MGG-stained. Peripheral blood smear:
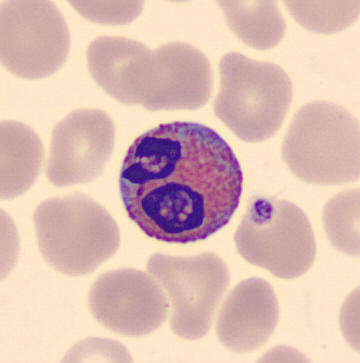Cell at the center identified as an eosinophil.